May-Grünwald-Giemsa stain. Bone marrow aspirate smear.
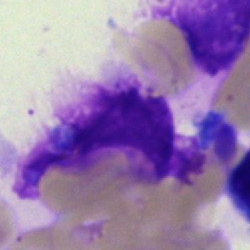
Morphology — artifact.